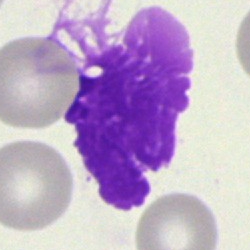

Morphology — artifact.